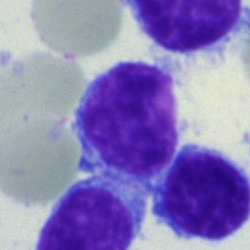 {"cell_type": "lymphocyte"}